Bone marrow smear:
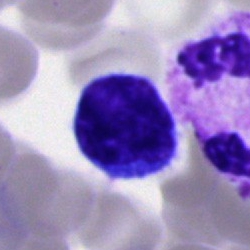Q: What is shown here?
A: This is a lymphocyte.